Bone marrow aspirate smear · 250×250 px — 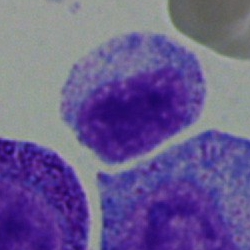The cell is myelocyte.